Bone marrow smear — 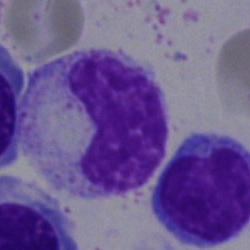Neutrophil (band).